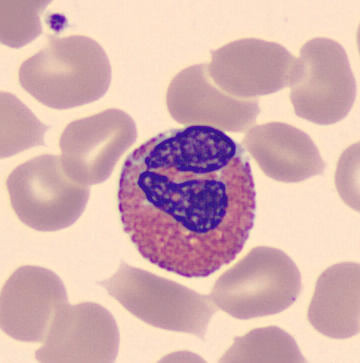
Single-cell crop from a peripheral blood smear: eosinophilic granulocyte.